Bone marrow smear — 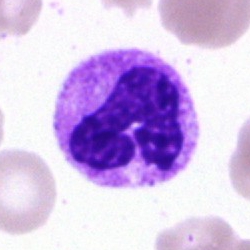Classification — stab cell.